Romanowsky-type stain · brightfield, 100× oil-immersion objective · peripheral blood smear — 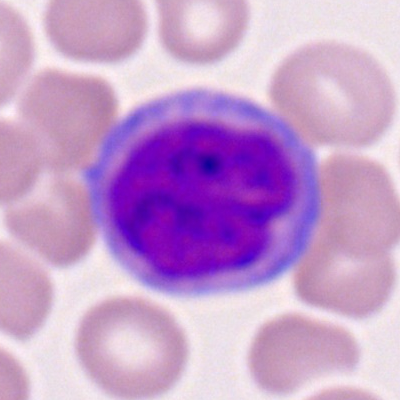This is a monocyte.